Cell of interest centered in the field; 40× objective, oil immersion; bone marrow smear: 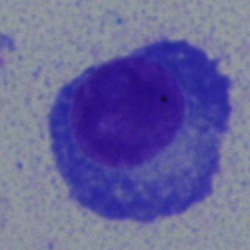

{"cell_type": "plasmacyte", "lineage": "lymphoid"}